Bone marrow aspirate smear · 250×250.
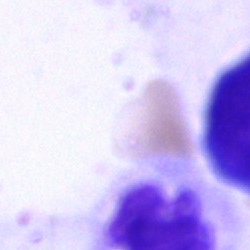

Morphology consistent with an artifact.